250×250 · bone marrow smear · MGG-stained: 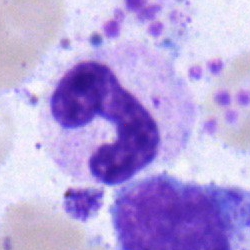

Stab cell.